Field centered on one cell. 250 by 250 pixels. Bone marrow aspirate smear
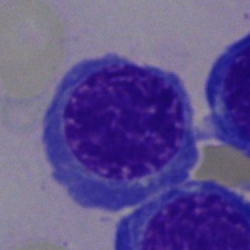Specimen: bone marrow aspirate smear.
Morphological class: normoblast.
Lineage: erythroid.